Bone marrow aspirate smear:
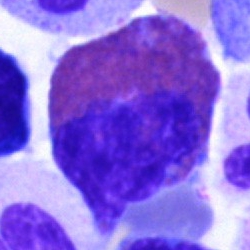
Eosinophil.